MGG-stained; brightfield microscopy, 40× oil immersion; bone marrow aspirate smear
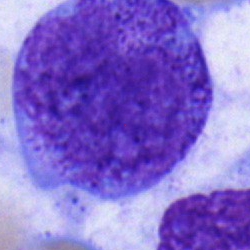Morphological class — promyelocyte.